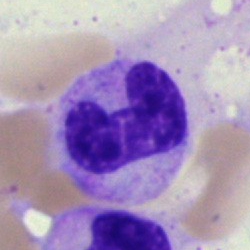
Q: What is the morphological classification of this cell?
A: This is a neutrophil (band).